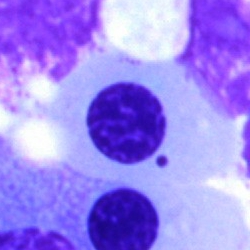Morphological class: normoblast.